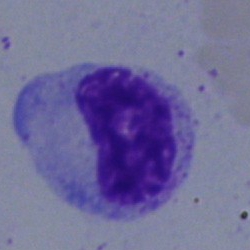
{"cell_type": "metamyelocyte"}